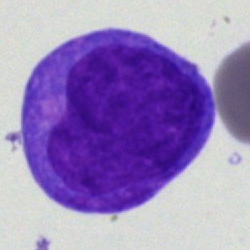The cell shown is a blast.